Bone marrow smear. Brightfield, 40× oil-immersion objective — 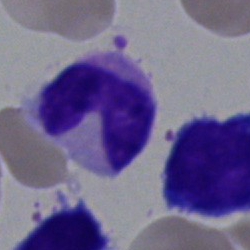 Impression — stab cell.